Bone marrow smear — 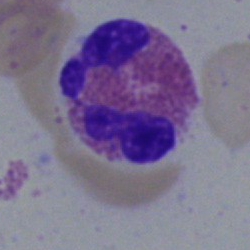
{"cell_type": "eosinophil", "lineage": "myeloid"}